Brightfield microscopy, 40× oil immersion. Bone marrow smear.
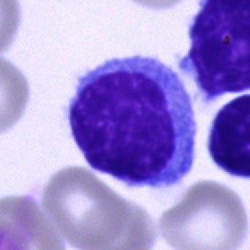Lymphocyte.